Bone marrow smear · 250×250 — 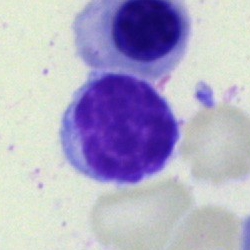 Specimen: bone marrow smear.
Morphological class: lymphocyte.
Lineage: lymphoid.